Bone marrow smear; 250 by 250 pixels: 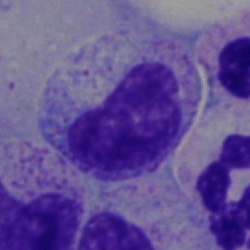 Q: What is the morphological classification of this cell?
A: A metamyelocyte.